Bone marrow smear; May-Grünwald-Giemsa stain: 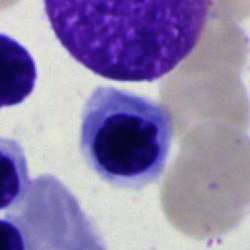Normoblast.